Image size 250×250; bone marrow aspirate smear:
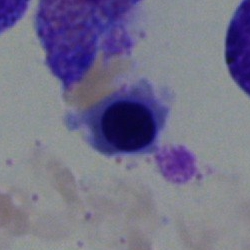
The cell shown is a normoblast.